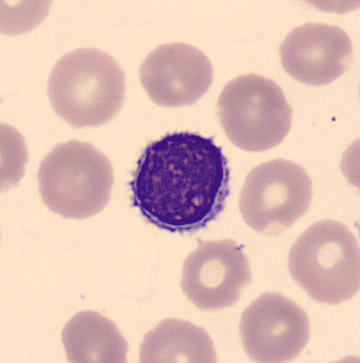Identified as a lymphocyte.
MGG stain. Single-cell crop. Peripheral blood smear.